360 by 363 pixels · peripheral blood smear
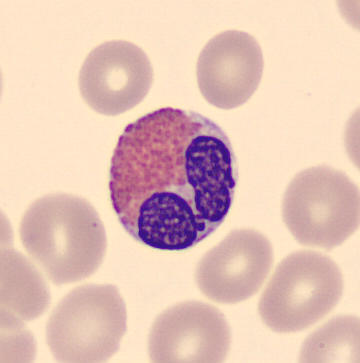
Showing an eosinophilic granulocyte.